Bone marrow smear; cropped around one cell — 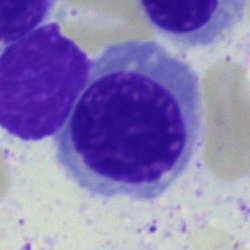
{"cell_type": "nucleated red blood cell", "lineage": "erythroid"}